Bone marrow smear: 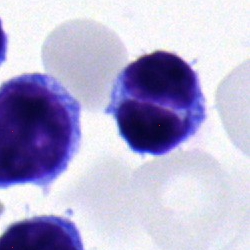 Q: What type of cell is this?
A: This is a lymphocyte.